MGG-stained. Bone marrow smear: 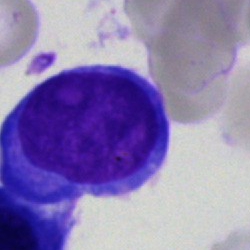

Morphology — blast.